Bone marrow aspirate smear — 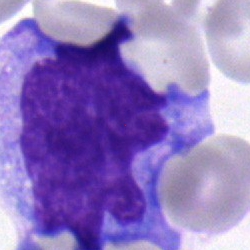
Monocyte.